Peripheral blood film — 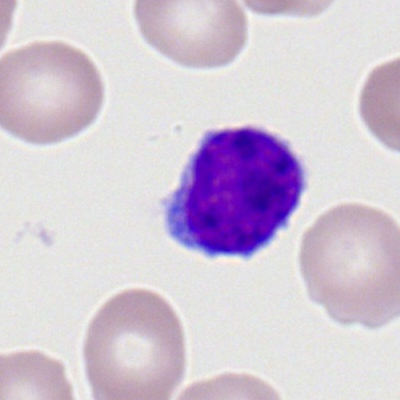 This is a lymphocyte.